Cell of interest centered in the field; bone marrow aspirate smear.
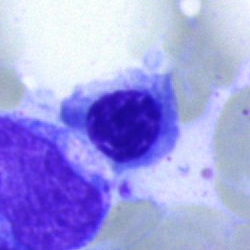The cell type is nucleated red cell.